Bone marrow smear.
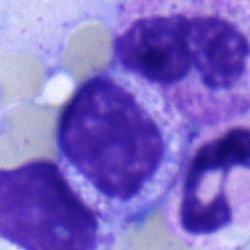
Showing a myelocyte.